Pappenheim-stained · bone marrow aspirate smear — 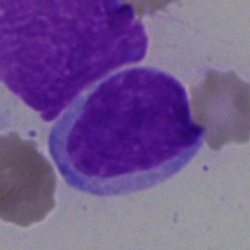 Specimen: bone marrow smear.
Morphological class: blast.